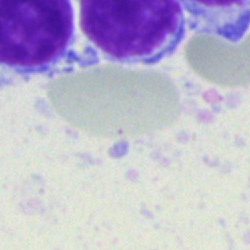 {"cell_type": "lymphocyte", "lineage": "lymphoid"}